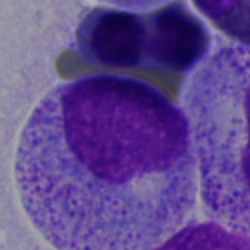Specimen: bone marrow aspirate smear.
Cell: myelocyte.